Bone marrow aspirate smear
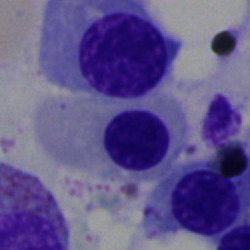
{"cell_type": "erythroblast", "lineage": "erythroid"}